MGG-stained. Bone marrow smear: 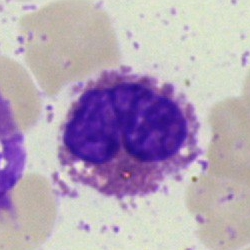

{"cell_type": "eosinophilic granulocyte", "lineage": "myeloid"}